250×250 px. Single-cell crop. Bone marrow aspirate smear — 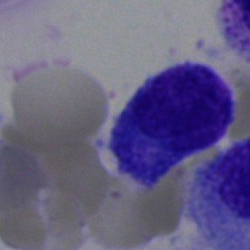The cell shown is a lymphocyte.